Bone marrow aspirate smear. Pappenheim-stained.
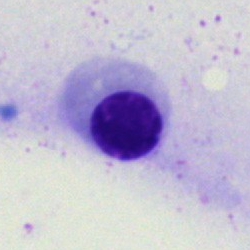
Morphological class: nucleated red cell.